Cell of interest centered in the field; bone marrow aspirate smear; Pappenheim-stained
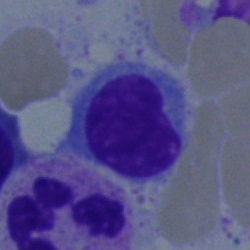Morphological class: lymphocyte.